250×250 · bone marrow aspirate smear
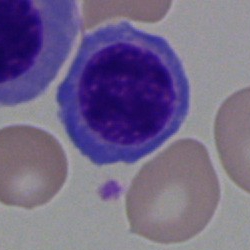

Morphology — erythroblast.